250×250 · bone marrow aspirate smear:
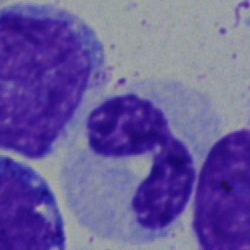

{"cell_type": "segmented neutrophil", "lineage": "myeloid"}